Bone marrow smear — 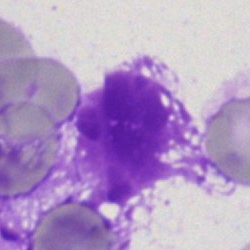

This is an artifact.